Image size 360×363; field centered on one cell; peripheral blood smear
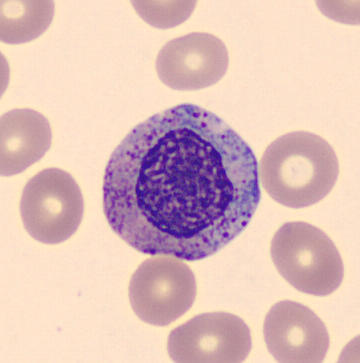
Q: What is this?
A: Myelocyte.